Bone marrow smear; image size 250×250; field centered on one cell — 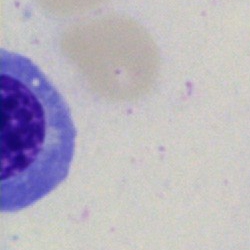
Q: Identify the cell.
A: It is an unidentifiable cell.